Bone marrow aspirate smear: 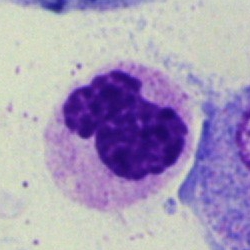Impression → stab cell.